Bone marrow aspirate smear. Cropped around one cell. 40× oil immersion.
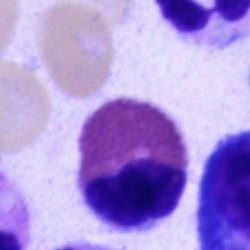 The cell shown is an eosinophil.